Bone marrow aspirate smear
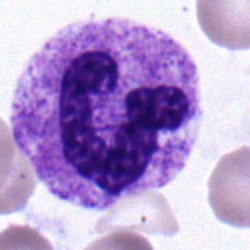Impression → segmented neutrophil.